Bone marrow aspirate smear:
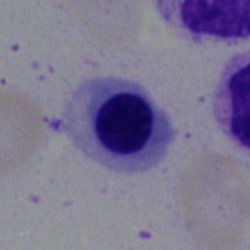
This is a normoblast.